Bone marrow smear: 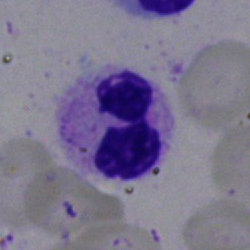 Cell type = segmented neutrophil.